Bone marrow smear — 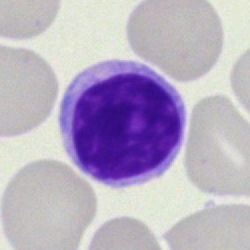

Cell type: lymphocyte.